Bone marrow aspirate smear:
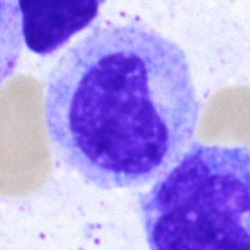

A metamyelocyte.